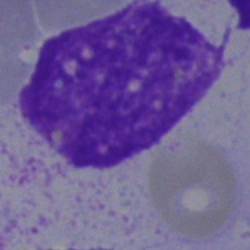
Morphological class — artefact.